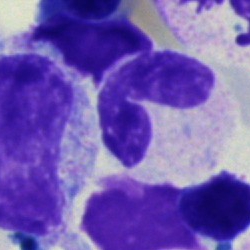 The cell is band neutrophil.